Brightfield, 40× oil-immersion objective; bone marrow aspirate smear; MGG-stained.
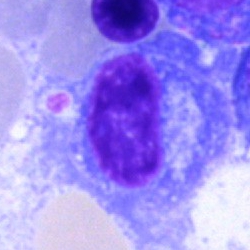
Cell at the center identified as a plasmacyte.